Bone marrow smear
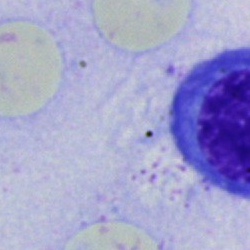 Morphological class — unidentifiable cell.